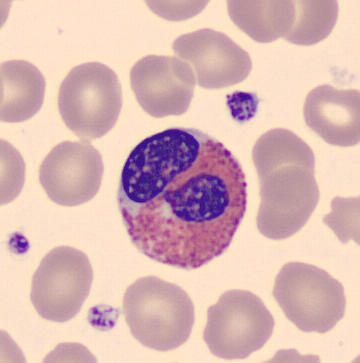 Morphological class: eosinophil.